Bone marrow smear · field centered on one cell · May-Grünwald-Giemsa stain.
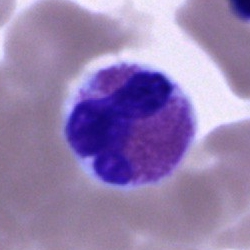
This is an eosinophilic granulocyte.